40× oil immersion. May-Grünwald-Giemsa stain. Bone marrow aspirate smear — 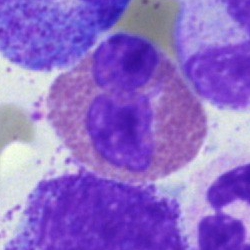 Specimen: bone marrow aspirate smear.
Cell type: eosinophilic granulocyte.
Lineage: myeloid.